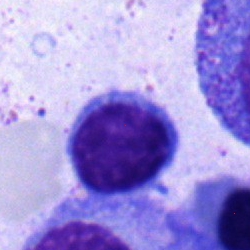

The cell shown is a lymphocyte.